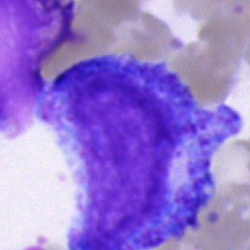
Progranulocyte.